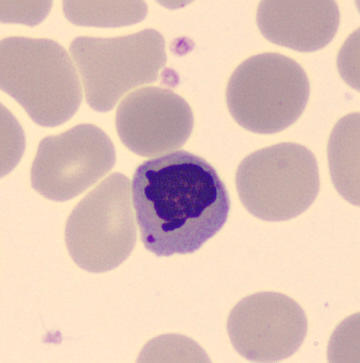

Cell — nucleated red cell. Preparation: Peripheral blood smear.